250 by 250 pixels. Bone marrow smear — 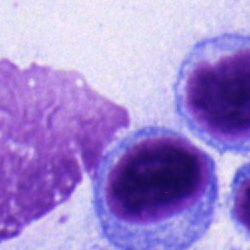 Showing a lymphocyte.